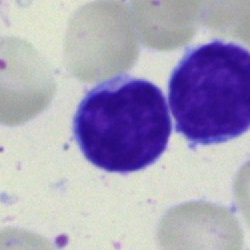

Classification — lymphocyte.